Bone marrow smear · single-cell crop.
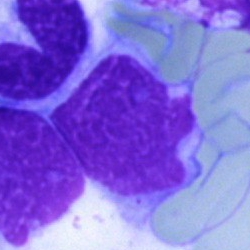Cell type = artifact.